Bone marrow smear. MGG-stained — 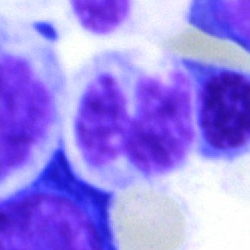 Morphological class — artefact.